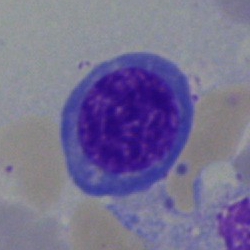

{"cell_type": "erythroblast", "lineage": "erythroid"}